Bone marrow aspirate smear: 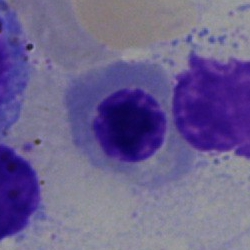Specimen: bone marrow aspirate smear.
Cell: nucleated red blood cell.
Lineage: erythroid.